Single-cell crop. Bone marrow aspirate smear:
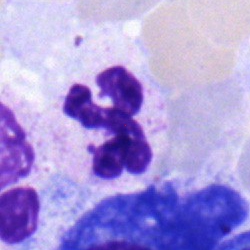Impression — neutrophil (segmented).